May-Grünwald-Giemsa/Pappenheim stain. Bone marrow smear. Brightfield microscopy, 40× oil immersion — 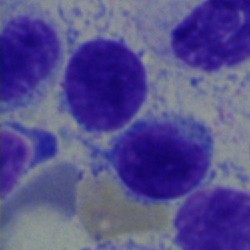Cell at the center identified as a monocyte.